Bone marrow aspirate smear. 40× objective, oil immersion
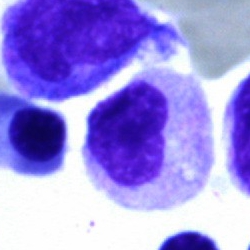
Classification: metamyelocyte.